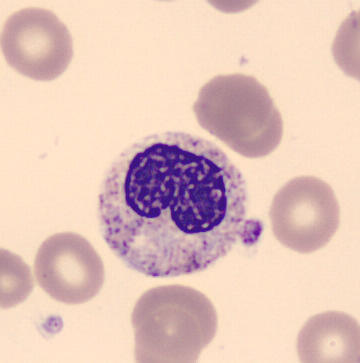 Cell type — metamyelocyte.

Acquisition: May-Grünwald-Giemsa-stained; peripheral blood smear.